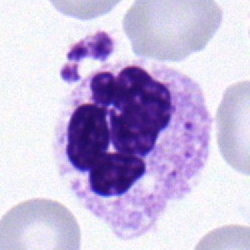

Q: Identify the cell.
A: A segmented neutrophil.